250×250 px. Bone marrow smear. May-Grünwald-Giemsa stain
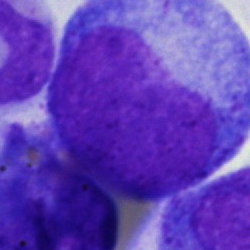
Morphology — progranulocyte.